May-Grünwald-Giemsa stain. 250×250 px. Bone marrow smear
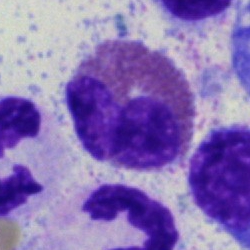Eosinophil.